Cell of interest centered in the field; bone marrow smear: 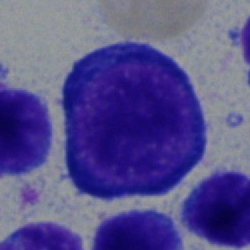
Specimen: bone marrow smear.
Classification: proerythroblast.